Bone marrow aspirate smear: 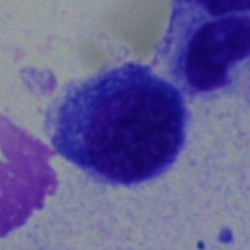

Q: What type of cell is this?
A: Nucleated red blood cell.